Bone marrow aspirate smear. Field centered on one cell.
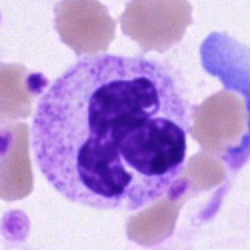 Specimen: bone marrow smear.
Cell type: polymorphonuclear neutrophil.
Lineage: myeloid.